Bone marrow aspirate smear; 250×250 px:
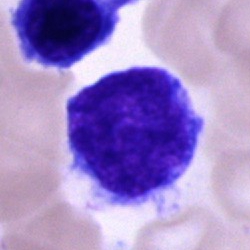 Cell at the center identified as a blast.